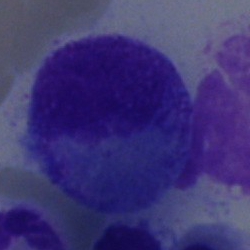
Specimen: bone marrow aspirate smear.
Cell type: promyelocyte.
Lineage: myeloid.